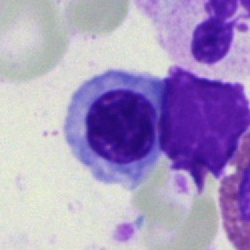

Specimen: bone marrow smear.
Classification: erythroblast.
Lineage: erythroid.